Bone marrow smear:
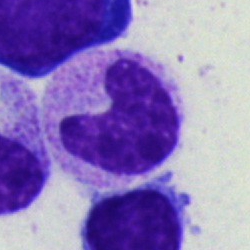 Cell type = metamyelocyte.